May-Grünwald-Giemsa/Pappenheim stain. Bone marrow smear:
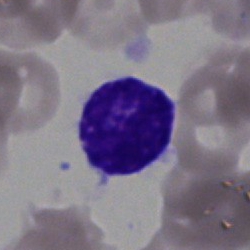 Q: Identify the cell.
A: A lymphocyte.